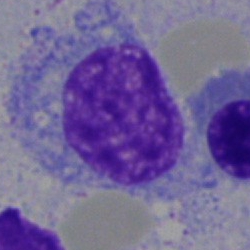An artefact on a bone marrow smear.